Bone marrow aspirate smear; MGG-stained
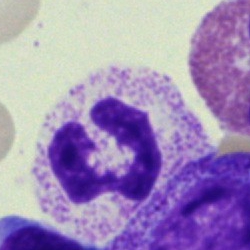Q: What is shown here?
A: It is a neutrophil (segmented).